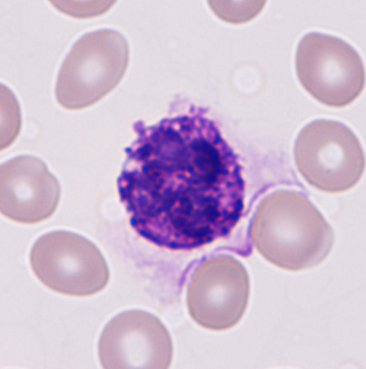The cell shown is a basophilic granulocyte. 366 by 369 pixels · peripheral blood film.